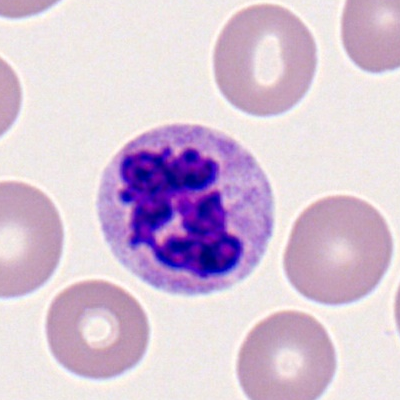Specimen: peripheral blood film.
Cell: segmented neutrophil.